Bone marrow smear — 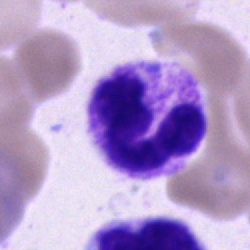Morphology → neutrophil (segmented).